250×250; cell of interest centered in the field; bone marrow smear.
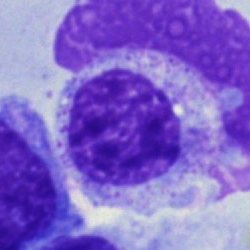
Q: Identify the cell.
A: This is a myelocyte.